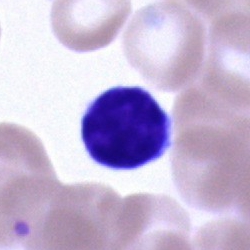 The cell type is lymphocyte.